Bone marrow aspirate smear · 40× oil immersion
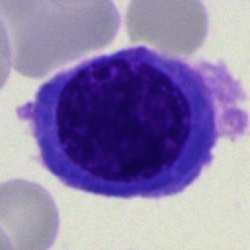

Cell at the center identified as an erythroblast.